Bone marrow smear · 250×250 px.
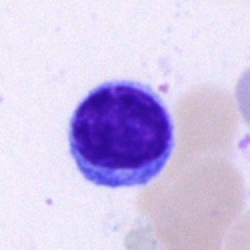 Cell at the center identified as a lymphocyte.